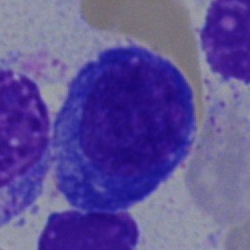
Morphology consistent with a plasma cell.